Bone marrow aspirate smear: 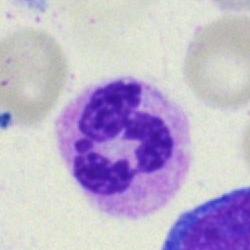Q: What is the morphological classification of this cell?
A: It is a neutrophil (segmented).